Peripheral blood smear
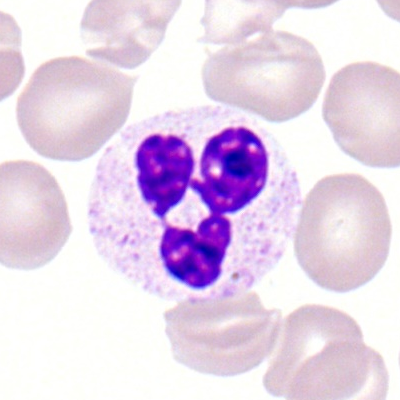 Morphology — segmented neutrophil.